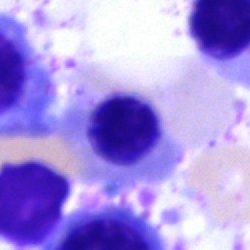 Cell: nucleated red blood cell.